Brightfield, 40× oil-immersion objective · bone marrow smear.
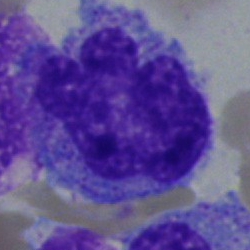
Showing a monocyte.